Bone marrow smear — 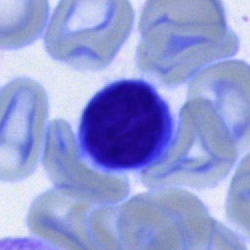Showing a lymphocyte.